Bone marrow smear
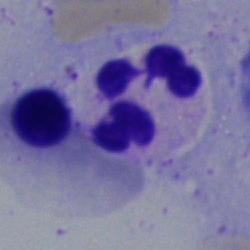

Cell = neutrophil (segmented).